Bone marrow smear
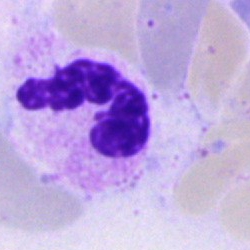Polymorphonuclear neutrophil.